Bone marrow smear: 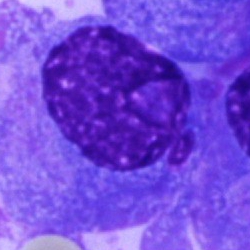Cell type — plasmacyte.